40× objective, oil immersion; bone marrow smear: 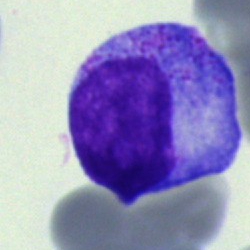
A progranulocyte.